Bone marrow aspirate smear
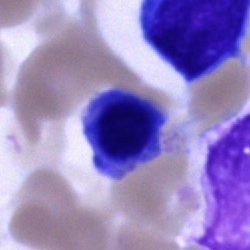

A nucleated red cell.